Bone marrow aspirate smear.
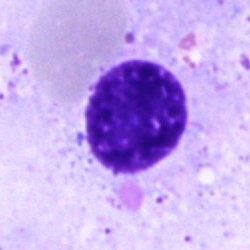 Morphological class — artefact.